Bone marrow smear
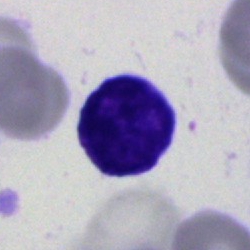Impression — blast.